250 by 250 pixels. Bone marrow smear — 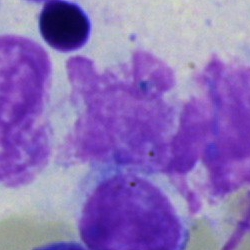

Classification — artifact.